Bone marrow aspirate smear
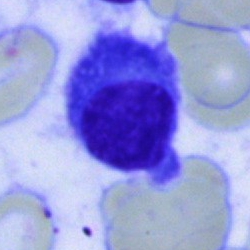

Morphology consistent with a plasma cell.